Peripheral blood film: 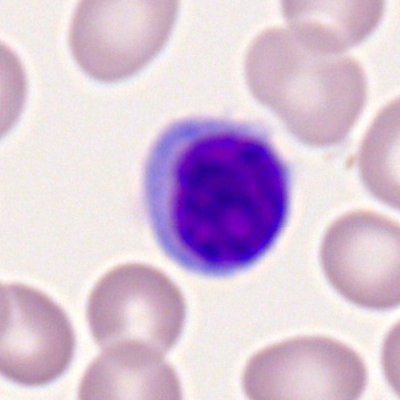Specimen: peripheral blood smear.
Cell type: typical lymphocyte.
Lineage: lymphoid.